Bone marrow smear
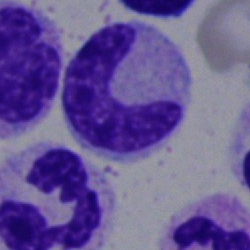Cell at the center identified as a band neutrophil.